Bone marrow aspirate smear
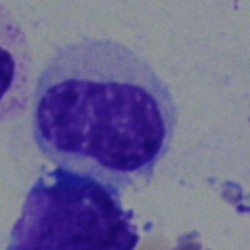

Cell type: metamyelocyte.